Peripheral blood smear; image size 400×400.
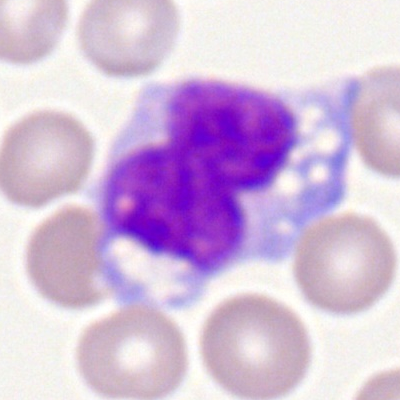 Morphology → monocyte.